250×250. Bone marrow aspirate smear. May-Grünwald-Giemsa stain: 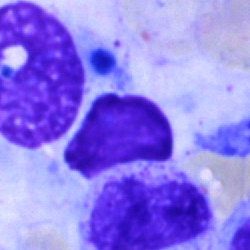Cell = artifact.